Bone marrow aspirate smear.
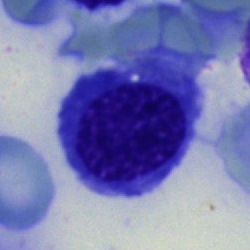
Impression — erythroblast.